Peripheral blood smear:
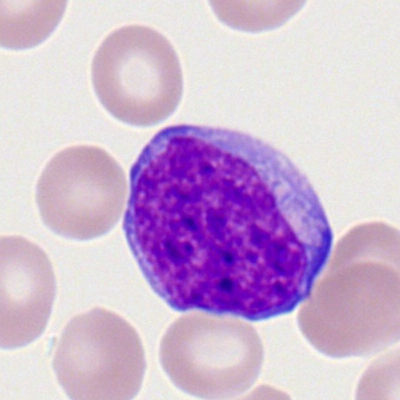Impression — myeloblast.